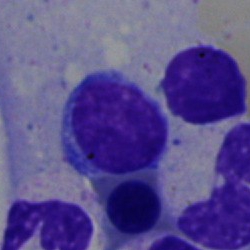

Single-cell crop from a bone marrow smear: lymphocyte.